Bone marrow smear. 250 by 250 pixels. 40× objective, oil immersion.
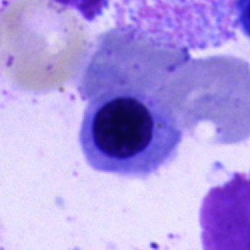
Impression — normoblast.